Bone marrow aspirate smear — 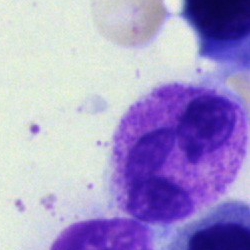

Impression → segmented neutrophil.